Bone marrow aspirate smear: 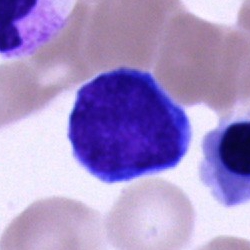Impression — lymphocyte.